Pappenheim-stained. Bone marrow smear. 250 by 250 pixels.
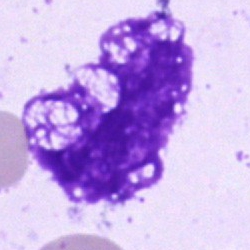Cell — artefact.